Bone marrow aspirate smear.
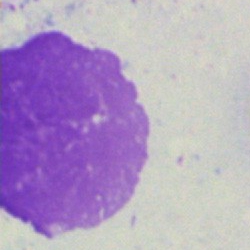The morphological class is artifact.